Bone marrow aspirate smear · 250×250 · field centered on one cell:
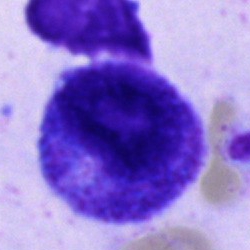
Q: What is the morphological classification of this cell?
A: Promyelocyte.